Field centered on one cell. Bone marrow smear.
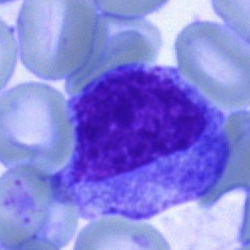

Progranulocyte.